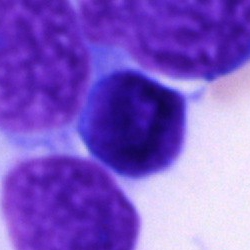
Q: What is shown here?
A: A blast.